Bone marrow aspirate smear; cropped around one cell; 40× oil immersion — 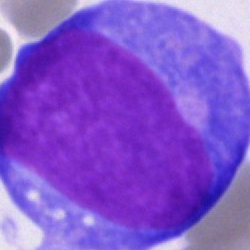
Q: Identify the cell.
A: A blast.